Bone marrow smear — 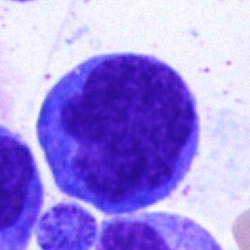
The cell shown is a monocyte.